Bone marrow smear
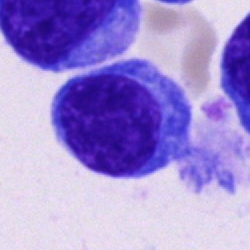

Impression — plasma cell.